250×250 · Pappenheim-stained · bone marrow smear: 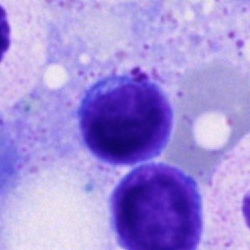

Morphology → lymphocyte.